Brightfield, 40× oil-immersion objective · bone marrow aspirate smear · field centered on one cell — 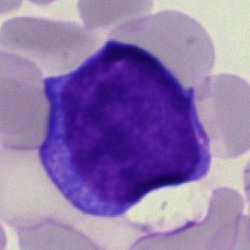
Specimen: bone marrow aspirate smear.
Morphological class: blast cell.